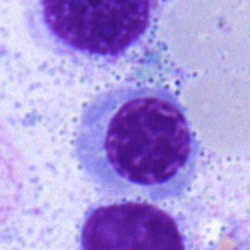

Cell: normoblast.